Bone marrow smear
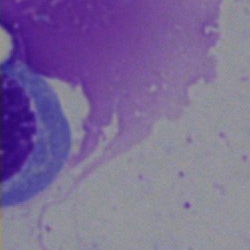 {"cell_type": "artifact"}